Bone marrow smear.
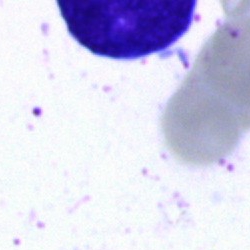 Classification: artifact.